Field centered on one cell; bone marrow smear; May-Grünwald-Giemsa/Pappenheim stain.
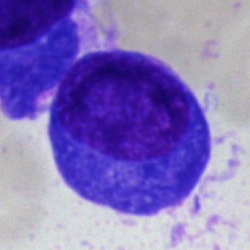
A plasmacyte.